Peripheral blood film · Romanowsky-type stain · 400×400:
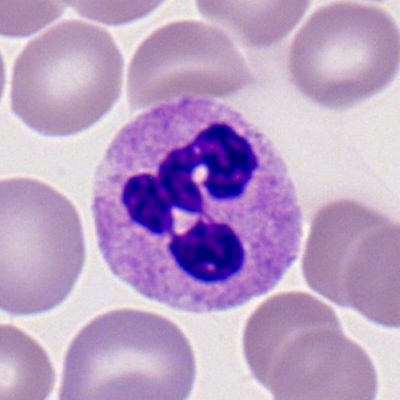
A neutrophil (segmented).